Bone marrow aspirate smear.
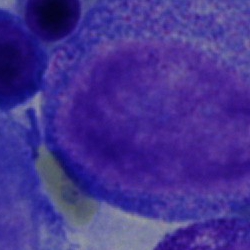Morphology consistent with a progranulocyte.